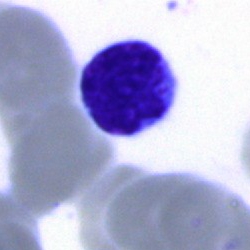

The cell shown is a lymphocyte.